Bone marrow aspirate smear — 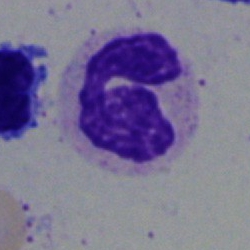 Morphological class: band neutrophil.